250×250 px; bone marrow aspirate smear; brightfield, 40× oil-immersion objective — 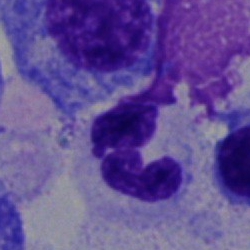
Cell type — polymorphonuclear neutrophil.